Bone marrow smear. 250 by 250 pixels: 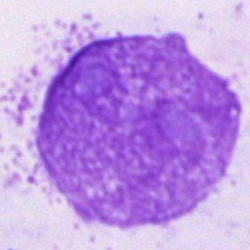 Cell at the center identified as an artefact.